Bone marrow aspirate smear
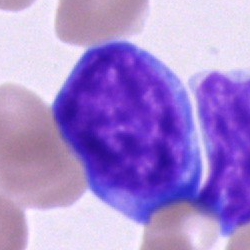
Specimen: bone marrow smear.
Cell type: blast.